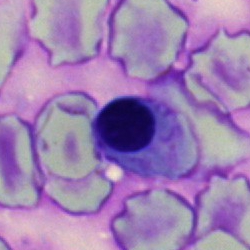
Impression → nucleated red cell.